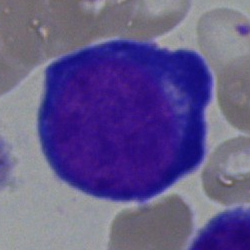

Specimen: bone marrow aspirate smear.
Classification: normoblast.